250 by 250 pixels · bone marrow aspirate smear — 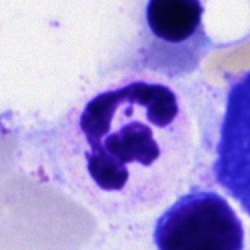
This is a neutrophil (segmented).